Bone marrow smear. 250×250 px.
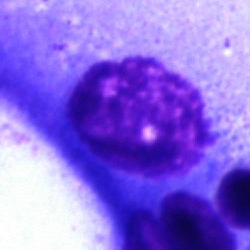 Q: What is shown here?
A: Artefact.